Cropped around one cell; bone marrow aspirate smear
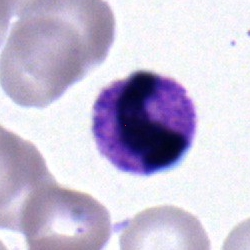 Polymorphonuclear neutrophil.